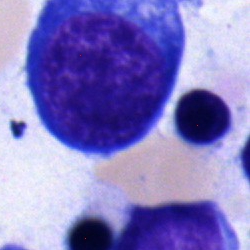
Impression → nucleated red cell.